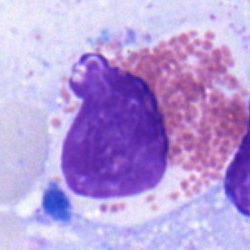 Cell type — eosinophilic granulocyte.